Bone marrow smear. Brightfield microscopy, 40× oil immersion
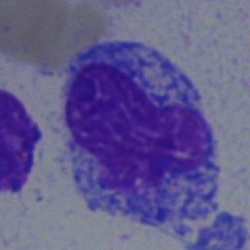

Morphological class — blast cell.